Bone marrow aspirate smear:
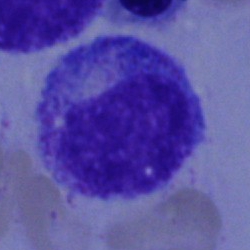

Q: What is the morphological classification of this cell?
A: A promyelocyte.